Bone marrow smear · MGG-stained: 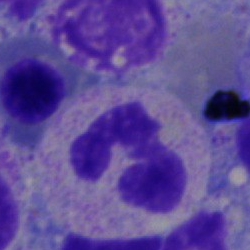
The classification is polymorphonuclear neutrophil.